Bone marrow aspirate smear.
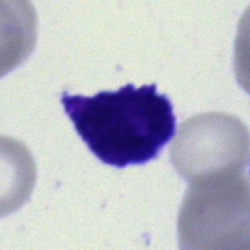Q: What cell is this?
A: This is a blast.